May-Grünwald-Giemsa/Pappenheim stain · bone marrow smear:
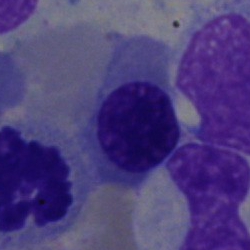 Cell type: erythroblast.